Image size 250×250. Bone marrow aspirate smear. Cropped around one cell
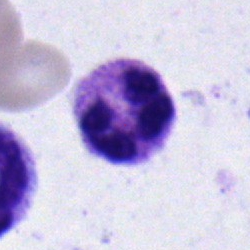Q: What is the morphological classification of this cell?
A: A polymorphonuclear neutrophil.